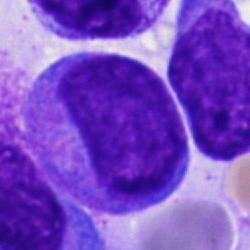Morphological class — blast.